250×250 px. Bone marrow aspirate smear.
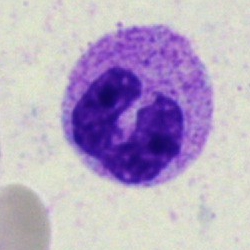

Specimen: bone marrow smear.
Cell: segmented neutrophil.
Lineage: myeloid.